Bone marrow smear; 250 by 250 pixels.
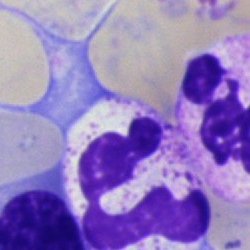
Impression — polymorphonuclear neutrophil.